May-Grünwald-Giemsa stain. Bone marrow aspirate smear — 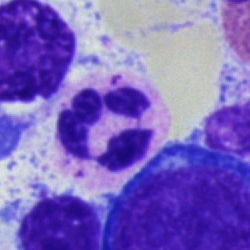

Specimen: bone marrow aspirate smear.
Cell type: segmented neutrophil.